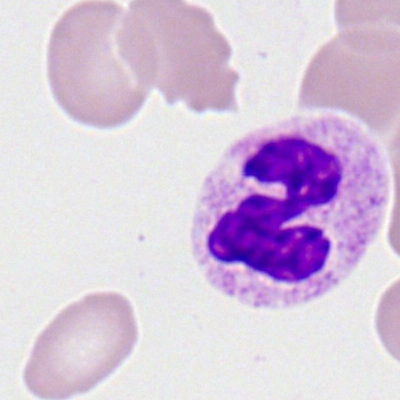
Classification — polymorphonuclear neutrophil.